Bone marrow aspirate smear — 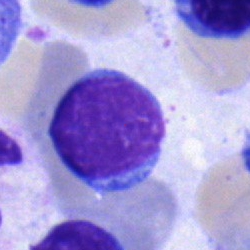

Specimen: bone marrow smear.
Cell: lymphocyte.
Lineage: lymphoid.